Cell of interest centered in the field. Bone marrow aspirate smear: 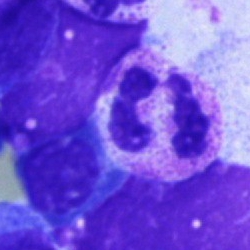 Q: What is shown here?
A: It is a segmented neutrophil.